May-Grünwald-Giemsa stain; bone marrow smear; brightfield, 40× oil-immersion objective
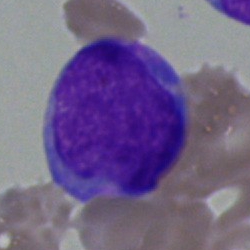

A blast.